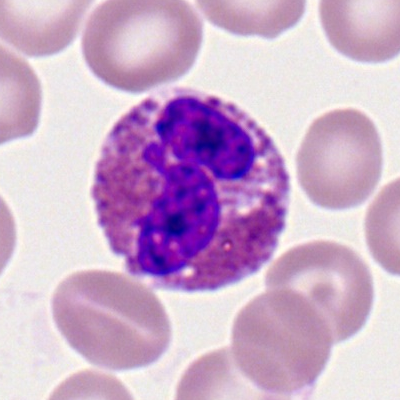 Peripheral blood film, cell at the center — eosinophilic granulocyte.